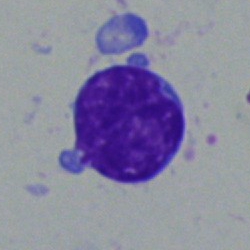Specimen: bone marrow smear.
Classification: lymphocyte.